Bone marrow aspirate smear — 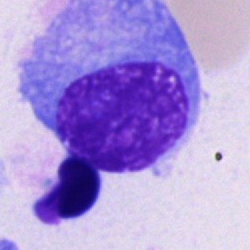 Impression — plasmacyte.